Pappenheim-stained · 40× oil immersion · bone marrow smear: 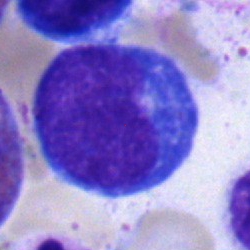

Cell at the center identified as a blast.